Field centered on one cell · May-Grünwald-Giemsa/Pappenheim stain · bone marrow aspirate smear:
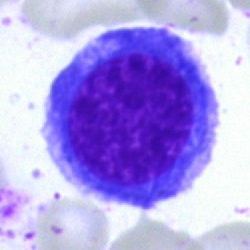Q: What is the morphological classification of this cell?
A: Normoblast.